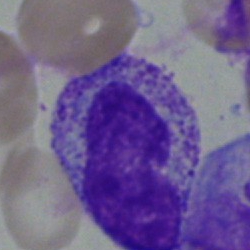

Morphology → metamyelocyte.